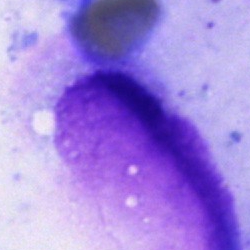 Morphological class = artefact.